Single-cell crop · bone marrow smear: 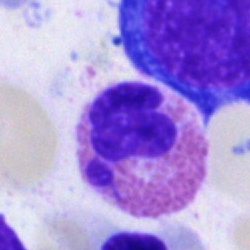 This is an eosinophil.